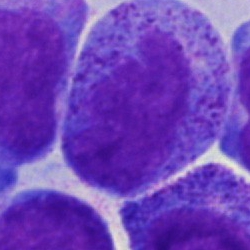 Q: Which cell type is shown here?
A: A promyelocyte.